250×250 px; bone marrow smear; 40× objective, oil immersion
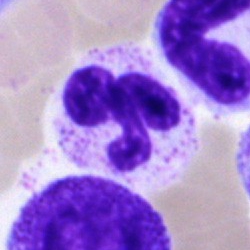Q: What cell is this?
A: This is a polymorphonuclear neutrophil.